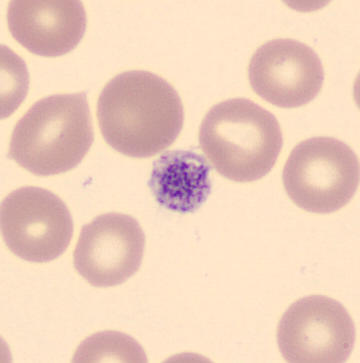
Specimen: peripheral blood smear.
Classification: platelet (thrombocyte).